Bone marrow smear
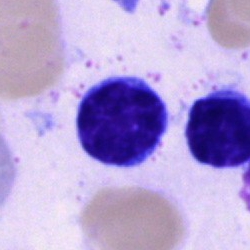

Q: Identify the cell.
A: A lymphocyte.